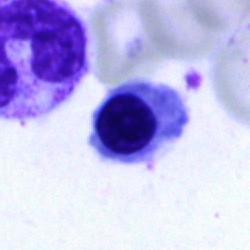
Q: What cell is this?
A: It is a nucleated red blood cell.